Bone marrow smear: 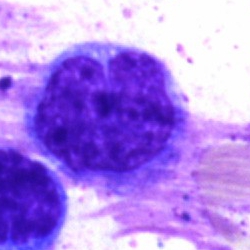
A monocyte.